Bone marrow smear. Single-cell crop:
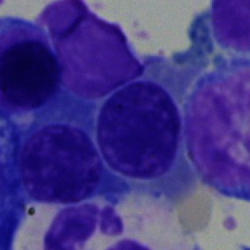 Q: What is shown here?
A: It is a normoblast.